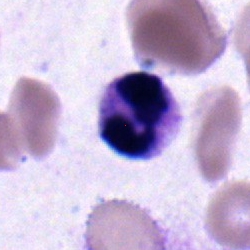

A neutrophil (segmented) on a bone marrow smear.